Bone marrow aspirate smear — 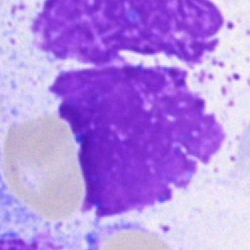

Cell type = artifact.